May-Grünwald-Giemsa stain · bone marrow smear.
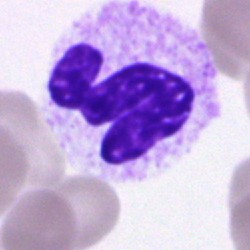 Morphology → polymorphonuclear neutrophil.